Cropped around one cell · 250 by 250 pixels · bone marrow smear
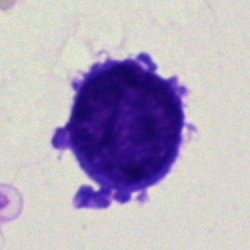

Showing a blast.